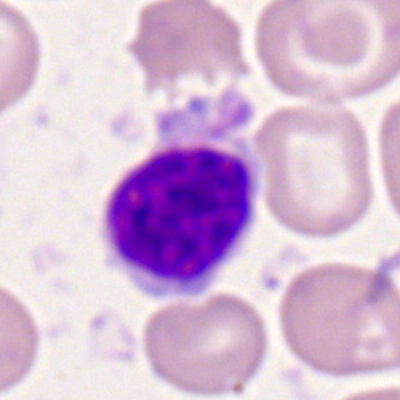 Cell at the center identified as a lymphocyte.